Bone marrow smear · 40× objective, oil immersion · cropped around one cell.
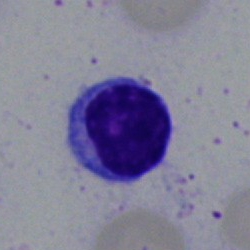

This is a lymphocyte.